Bone marrow smear · Pappenheim-stained · 40× objective, oil immersion
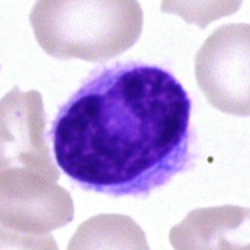 Impression → hairy cell.